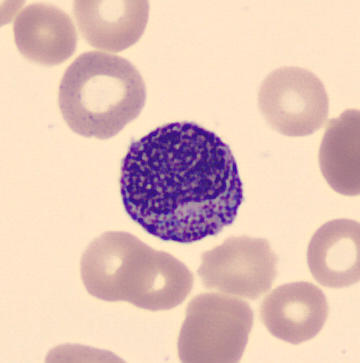 Cell at the center identified as a myelocyte.

Peripheral blood film.